Bone marrow smear · 250×250 · May-Grünwald-Giemsa/Pappenheim stain — 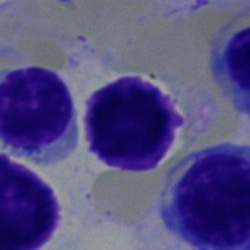

Lymphocyte.